Bone marrow smear — 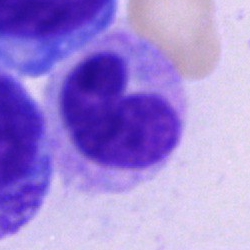

Morphology consistent with a metamyelocyte.